Pappenheim-stained · bone marrow smear
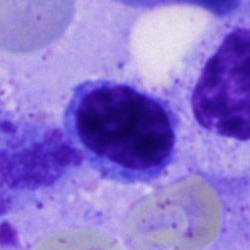

Q: What type of cell is this?
A: Lymphocyte.